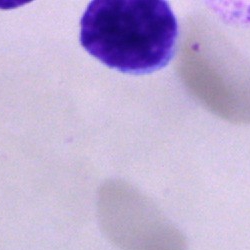Cell type = lymphocyte.